Bone marrow smear
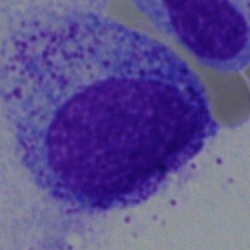Cell type — myelocyte.